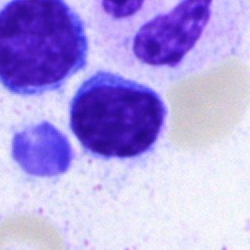

Impression → lymphocyte.